Bone marrow smear.
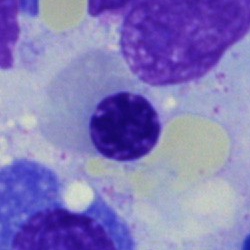
Q: What type of cell is this?
A: This is a normoblast.